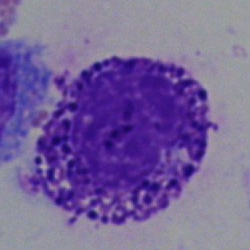 Morphology — basophilic granulocyte.